Image size 250×250. Brightfield, 40× oil-immersion objective. Bone marrow aspirate smear.
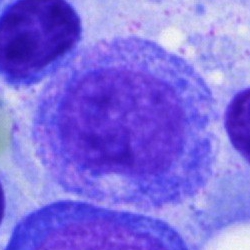Morphological class = promyelocyte.